Bone marrow smear:
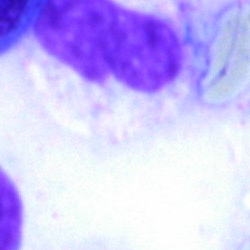

Specimen: bone marrow aspirate smear.
Cell: artefact.